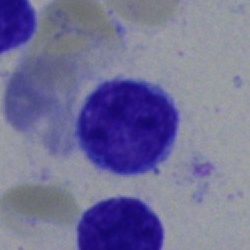 A lymphocyte on a bone marrow smear.